Bone marrow aspirate smear — 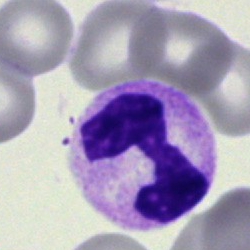

The cell shown is a polymorphonuclear neutrophil.